Bone marrow smear · 250 by 250 pixels · cell of interest centered in the field
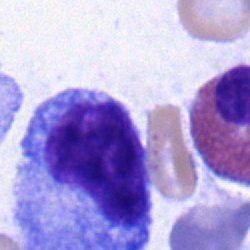
The cell shown is a progranulocyte.